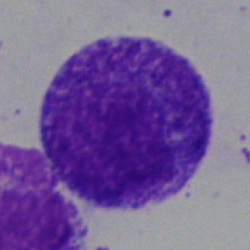Bone marrow aspirate smear, cell at the center — progranulocyte.